Bone marrow smear. 40× oil immersion. Field centered on one cell — 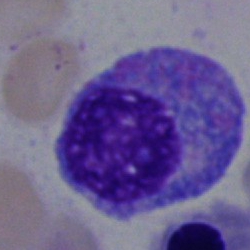 Morphology — progranulocyte.